Bone marrow aspirate smear
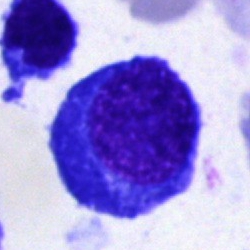

Nucleated red blood cell.